Brightfield microscopy, 40× oil immersion · Pappenheim-stained · bone marrow aspirate smear — 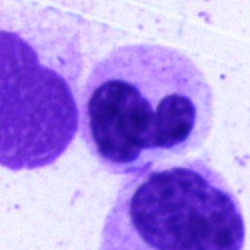

Specimen: bone marrow aspirate smear.
Cell: neutrophil (segmented).
Lineage: myeloid.